Bone marrow aspirate smear · 40× objective, oil immersion: 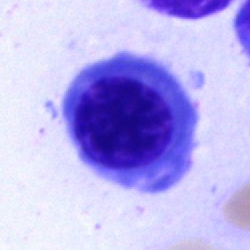

Q: Identify the cell.
A: This is a nucleated red blood cell.